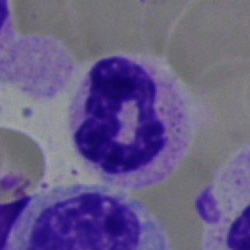
Impression — segmented neutrophil.